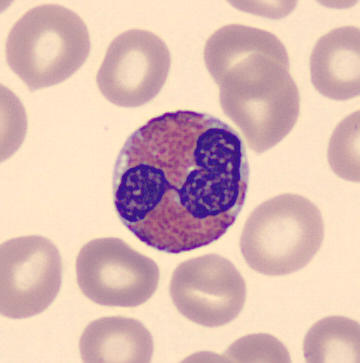

Image: Cropped around one cell · peripheral blood smear.

{"cell_type": "eosinophilic granulocyte", "lineage": "myeloid"}